Bone marrow smear. May-Grünwald-Giemsa stain — 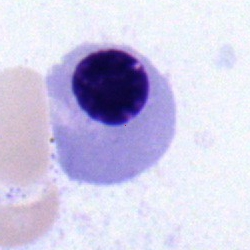
{"cell_type": "polymorphonuclear neutrophil", "lineage": "myeloid"}